Bone marrow smear — 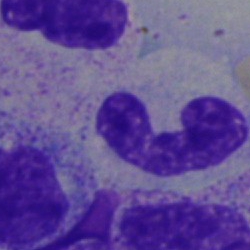
A neutrophil (band).